May-Grünwald-Giemsa/Pappenheim stain · bone marrow aspirate smear: 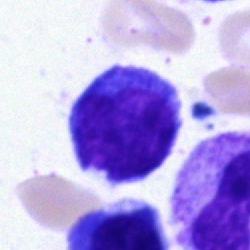Specimen: bone marrow smear.
Classification: lymphocyte.
Lineage: lymphoid.